Bone marrow smear
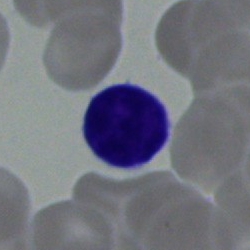
Q: Which cell type is shown here?
A: Lymphocyte.